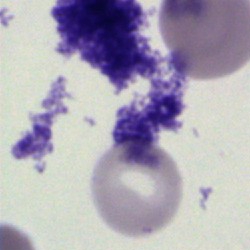
Morphological class — artifact.